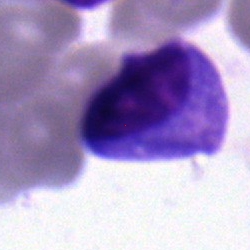Showing a plasma cell.